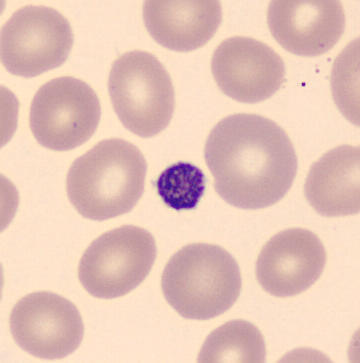 A thrombocyte.

CellaVision DM96 digital cell image. Peripheral blood film.